Brightfield, 40× oil-immersion objective · bone marrow aspirate smear:
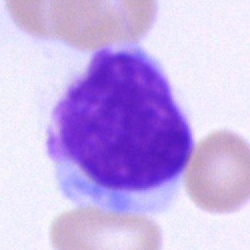

Showing a lymphocyte.